Bone marrow aspirate smear:
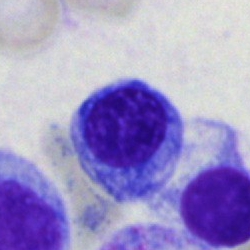Specimen: bone marrow smear.
Classification: erythroblast.
Lineage: erythroid.